Bone marrow aspirate smear — 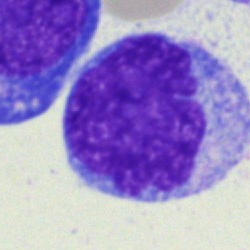 This is a monocyte.